Bone marrow smear. 40× objective, oil immersion — 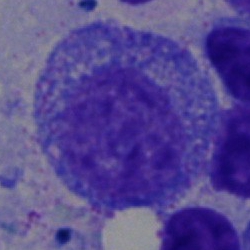 A promyelocyte.